Bone marrow smear. 40× objective, oil immersion. Image size 250×250.
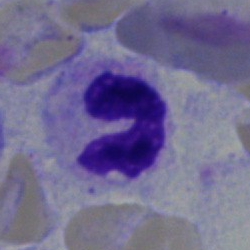

The cell shown is a segmented neutrophil.